May-Grünwald-Giemsa/Pappenheim stain; 250 by 250 pixels; bone marrow smear.
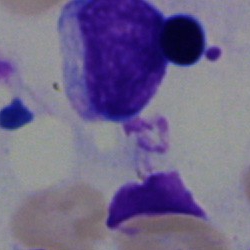
Impression — blast.